Bone marrow smear · 40× objective, oil immersion · 250×250: 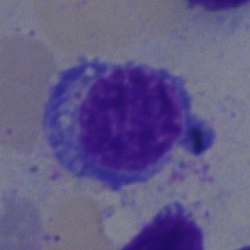 Cell type: erythroblast.